Bone marrow smear:
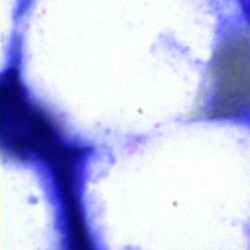 Q: What is shown here?
A: This is an artifact.